Bone marrow smear.
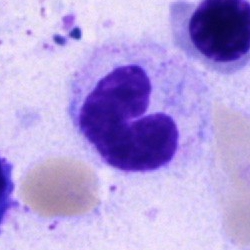Morphological class: neutrophil (band).